Brightfield, 40× oil-immersion objective · image size 250×250 · bone marrow aspirate smear.
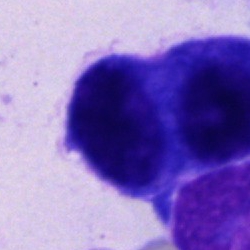

Morphology consistent with an other cell type.